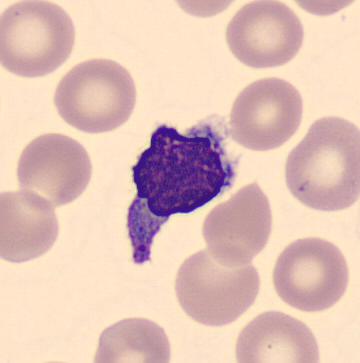
Morphology consistent with a lymphocyte.

Peripheral blood film · CellaVision DM96.